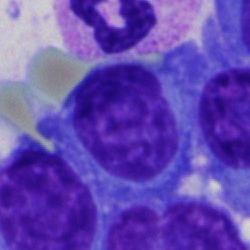
Plasmacyte.